Peripheral blood smear; cropped around one cell.
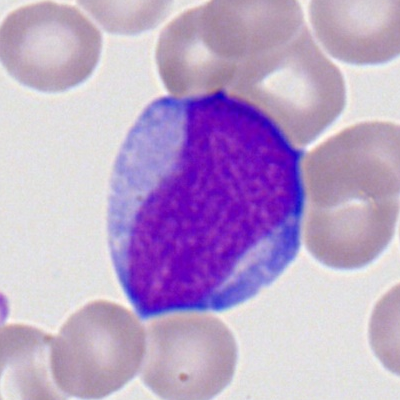The classification is myeloblast.